Cell of interest centered in the field. May-Grünwald-Giemsa stain. Bone marrow aspirate smear:
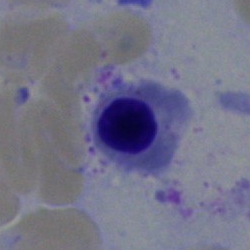
A nucleated red blood cell.